Bone marrow smear. 250×250 px. Single-cell crop.
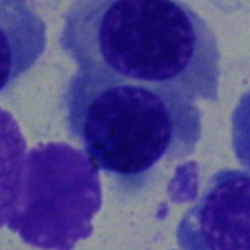

Cell type — erythroblast.